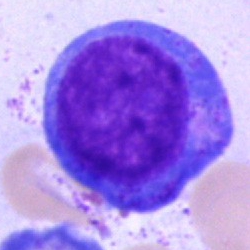
{"cell_type": "blast"}